250 by 250 pixels. Bone marrow aspirate smear:
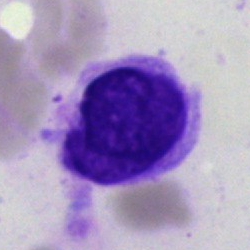

A monocyte.